Image size 400×400. Peripheral blood smear.
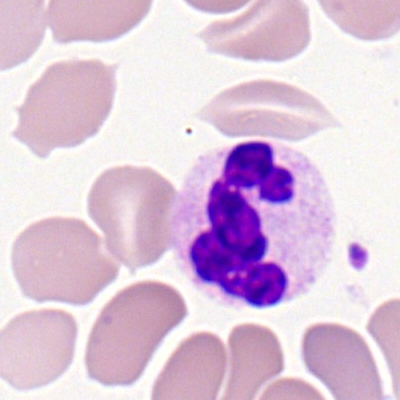

Q: What is the morphological classification of this cell?
A: Segmented neutrophil.